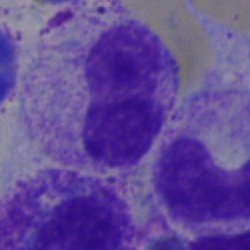 Morphological class: neutrophil (band).